Bone marrow smear:
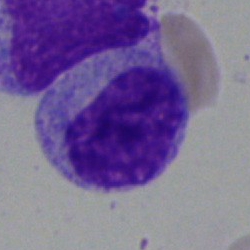
Cell at the center identified as a myelocyte.